Bone marrow smear — 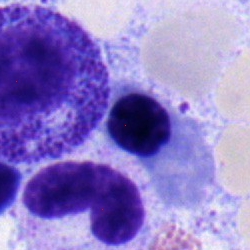

Specimen: bone marrow aspirate smear.
Classification: nucleated red cell.
Lineage: erythroid.